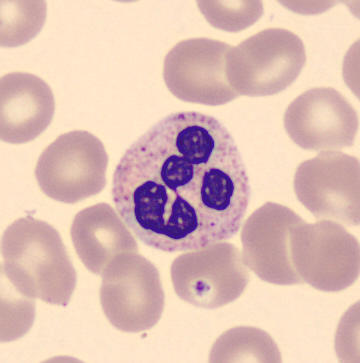 Classification = neutrophil (segmented).